100× oil immersion; peripheral blood smear; Romanowsky-stained: 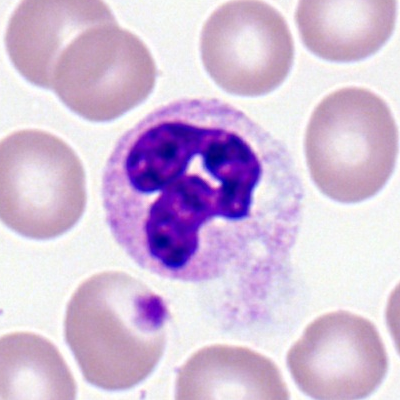 Classification = polymorphonuclear neutrophil.